Bone marrow smear; brightfield, 40× oil-immersion objective; 250 by 250 pixels.
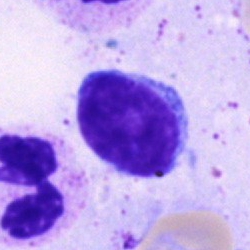

Morphology consistent with a lymphocyte.